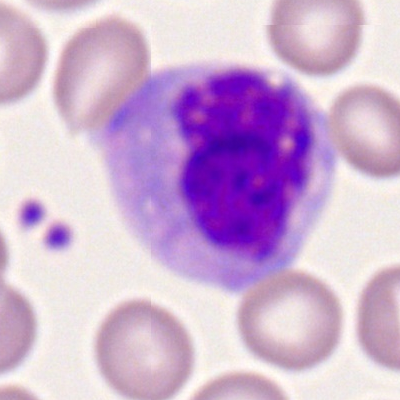 Single-cell crop from a peripheral blood smear: monocyte.